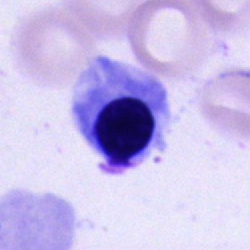Impression — normoblast.